Bone marrow smear · single-cell crop:
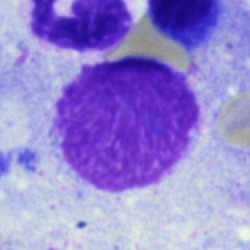Classification: artefact.